Peripheral blood smear — 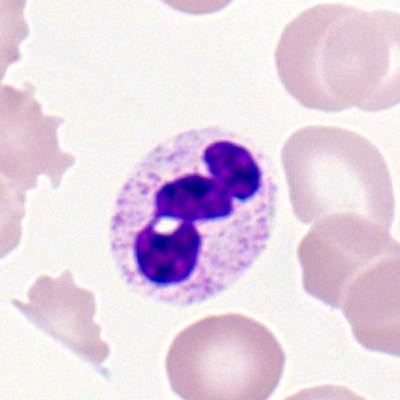
Specimen: peripheral blood film.
Morphological class: polymorphonuclear neutrophil.
Lineage: myeloid.